Bone marrow aspirate smear · 40× oil immersion · field centered on one cell: 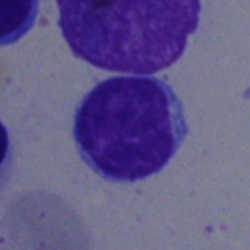Showing a lymphocyte.